Bone marrow aspirate smear: 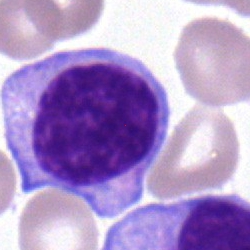

Impression — lymphocyte.